Bone marrow smear
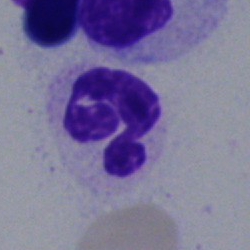
Impression → neutrophil (segmented).